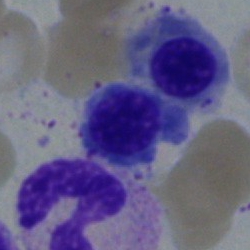

Normoblast.